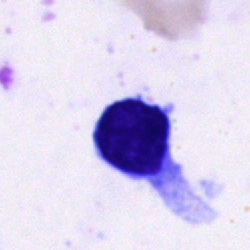

Single-cell crop from a bone marrow smear: lymphocyte.